Peripheral blood film · cropped around one cell — 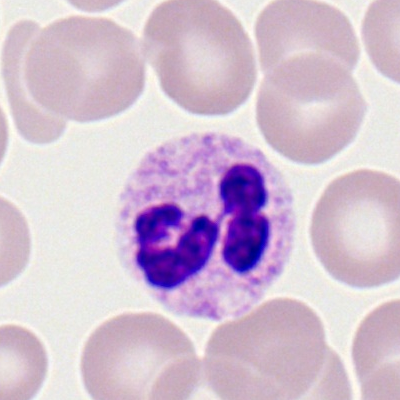Impression — polymorphonuclear neutrophil.